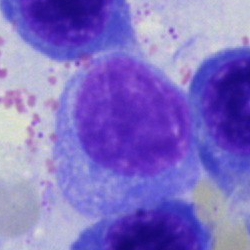

This is a plasmacyte.